Cropped around one cell · bone marrow aspirate smear
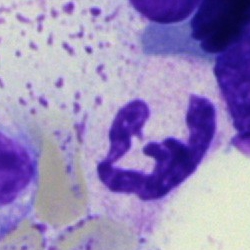

The cell shown is a neutrophil (segmented).